Bone marrow smear.
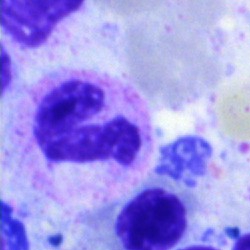
Cell type: polymorphonuclear neutrophil.